Bone marrow aspirate smear · image size 250×250:
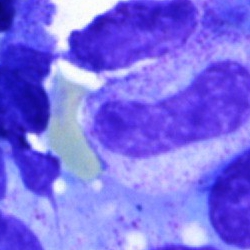{"cell_type": "band-form neutrophil", "lineage": "myeloid"}